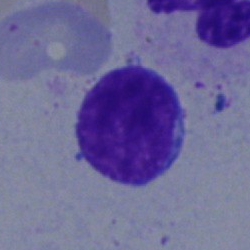 The cell shown is a lymphocyte.